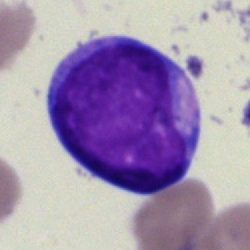
Specimen: bone marrow aspirate smear.
Cell type: blast.